Bone marrow smear — 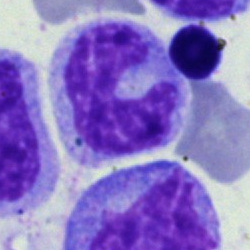
A monocyte.